Bone marrow aspirate smear:
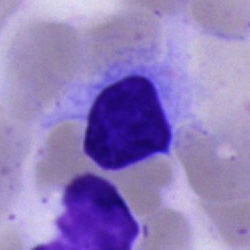

Morphology → unidentifiable cell.